MGG-stained · bone marrow aspirate smear: 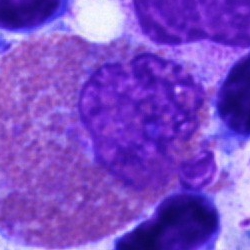Cell type: eosinophilic granulocyte.